Bone marrow smear — 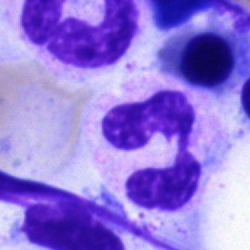 Showing a polymorphonuclear neutrophil.